Cropped around one cell · bone marrow smear · 250 by 250 pixels
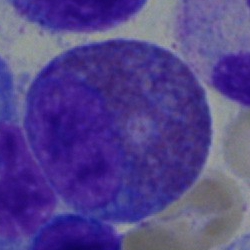

Showing an eosinophil.